Peripheral blood film: 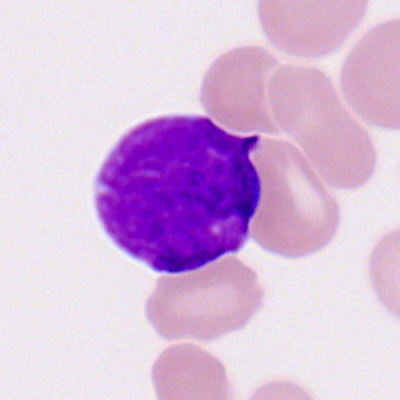

Morphological class — myeloblast.